Bone marrow smear:
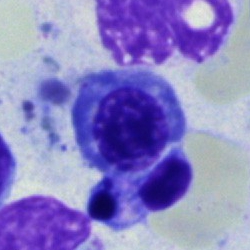Q: What cell is this?
A: Erythroblast.